Bone marrow smear:
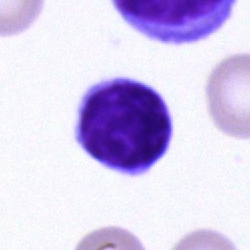 Q: Which cell type is shown here?
A: Lymphocyte.